Brightfield, 40× oil-immersion objective. Bone marrow smear:
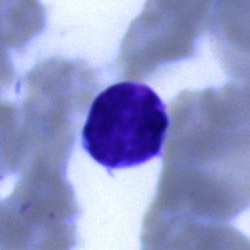Specimen: bone marrow smear.
Cell: lymphocyte.